Bone marrow smear; cropped around one cell; 250×250 px
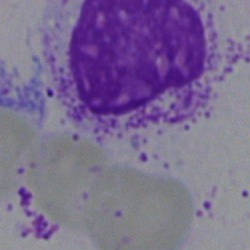
Cell at the center identified as an artifact.